Bone marrow smear.
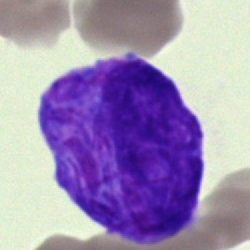Morphology — faggot cell.